Peripheral blood smear:
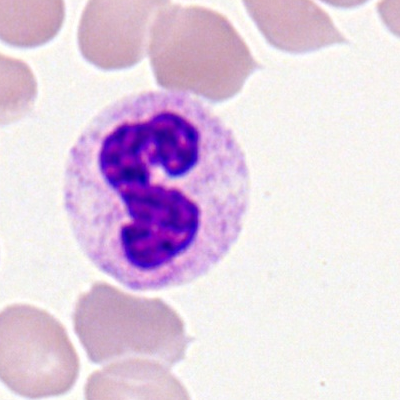
Cell at the center identified as a neutrophil (segmented).